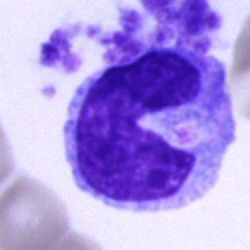

The classification is monocyte.